Bone marrow smear
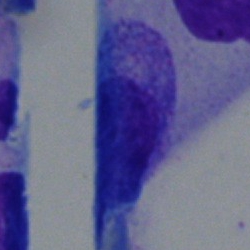

Q: What is shown here?
A: Artifact.